Bone marrow smear. 250 by 250 pixels. 40× oil immersion — 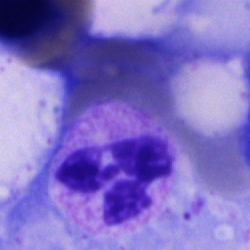Showing a polymorphonuclear neutrophil.